MGG stain; peripheral blood film — 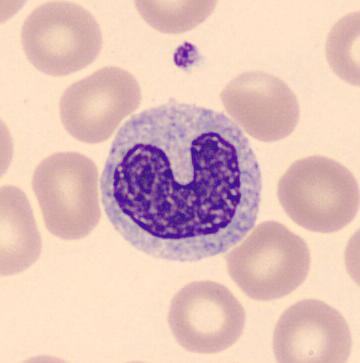
Specimen: peripheral blood film.
Morphological class: monocyte.